Peripheral blood film · 100× oil immersion, 14.14 px/µm.
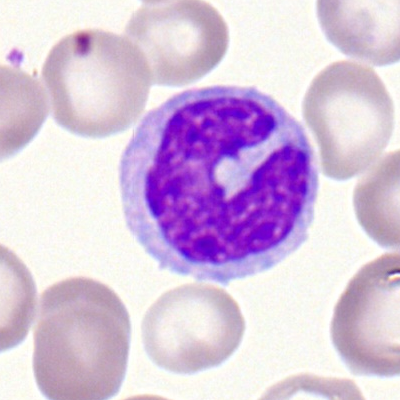

Q: What type of cell is this?
A: This is a monocyte.